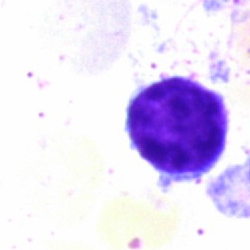 Cell at the center identified as a lymphocyte.